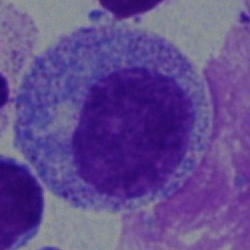 Q: What is shown here?
A: This is a progranulocyte.